Bone marrow smear. Brightfield, 40× oil-immersion objective
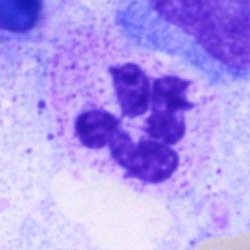
Morphology consistent with a segmented neutrophil.